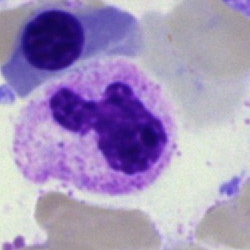
Morphology — polymorphonuclear neutrophil.